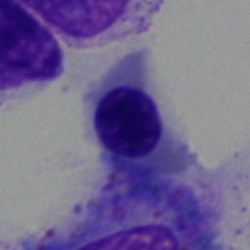Impression — nucleated red cell.